Bone marrow aspirate smear. 250×250 px:
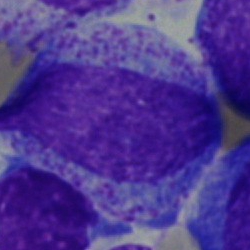
Cell type: myelocyte.